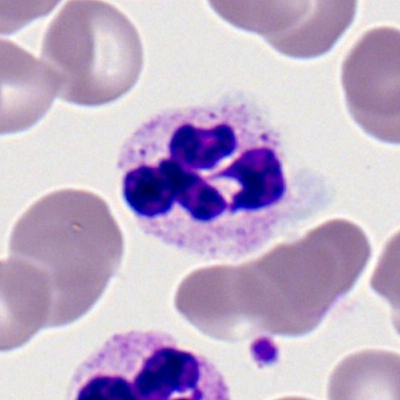 {"cell_type": "polymorphonuclear neutrophil", "lineage": "myeloid"}